Bone marrow smear.
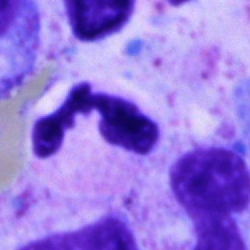 The cell shown is a segmented neutrophil.